Bone marrow smear.
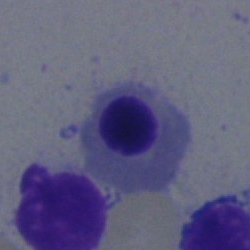 Classification — nucleated red blood cell.